Bone marrow aspirate smear · cropped around one cell: 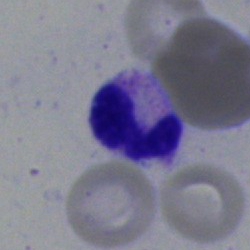 Q: What is shown here?
A: This is a segmented neutrophil.